May-Grünwald-Giemsa/Pappenheim stain. Bone marrow smear: 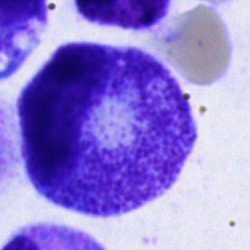Q: What is shown here?
A: Promyelocyte.